Bone marrow smear:
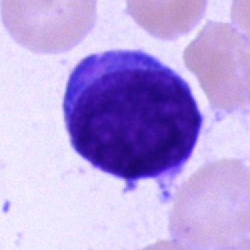

Morphology consistent with a blast.